Single-cell crop. Bone marrow aspirate smear:
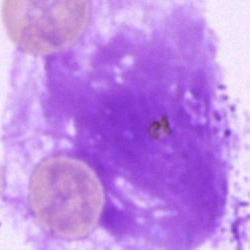

Morphology consistent with an artifact.